Bone marrow aspirate smear — 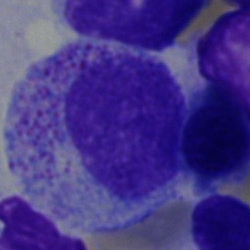
Myelocyte.